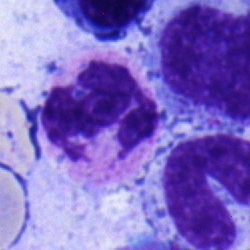

Cell = neutrophil (segmented).